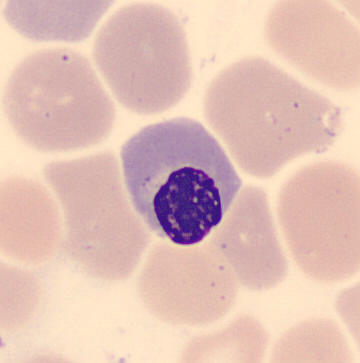
Morphology consistent with a nucleated red cell.
Peripheral blood smear.